Bone marrow aspirate smear.
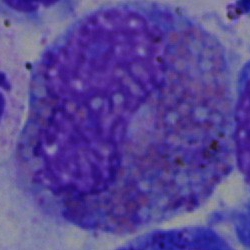
Morphology — eosinophil.